Bone marrow smear: 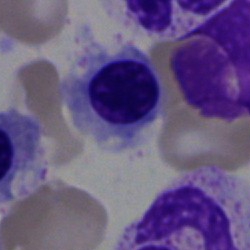
Showing an erythroblast.